Bone marrow aspirate smear
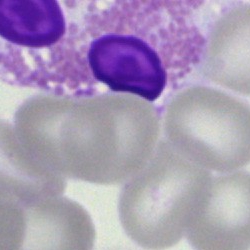Morphology → eosinophilic granulocyte.